Bone marrow aspirate smear: 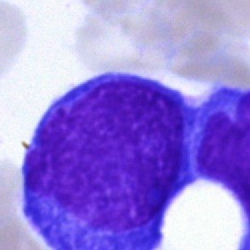Morphology — blast.